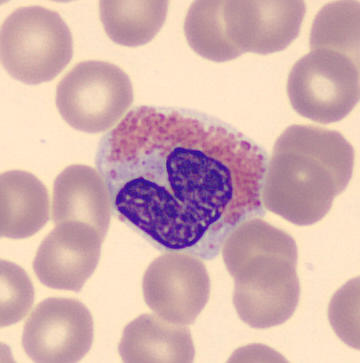
An eosinophil.